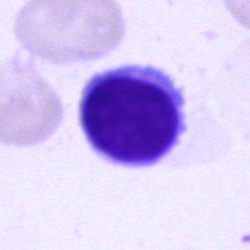

A lymphocyte on a bone marrow smear.